Bone marrow smear — 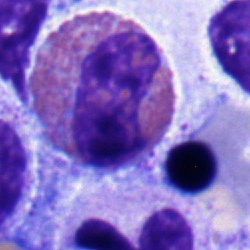
Specimen: bone marrow aspirate smear.
Cell type: eosinophil.
Lineage: myeloid.